Bone marrow smear.
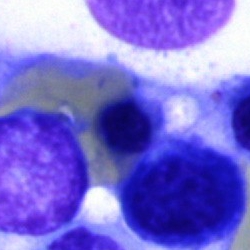 Impression → nucleated red cell.